Bone marrow smear.
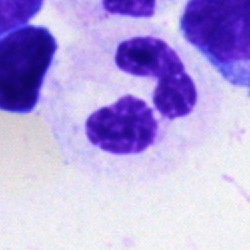

The cell shown is a segmented neutrophil.